Bone marrow aspirate smear · image size 250×250: 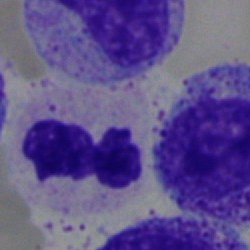{"cell_type": "neutrophil (segmented)"}